Bone marrow aspirate smear — 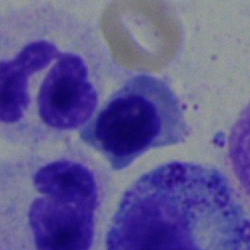 Q: What type of cell is this?
A: Normoblast.